Bone marrow aspirate smear.
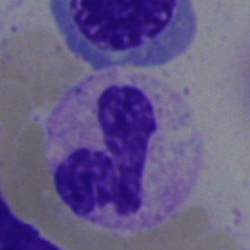
Q: What is shown here?
A: Neutrophil (segmented).